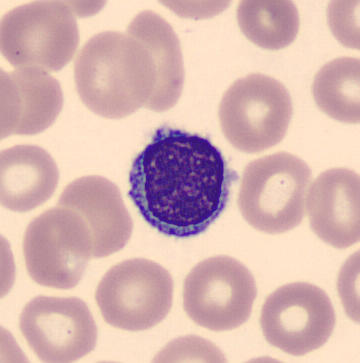Peripheral blood film.

Classification — lymphocyte.